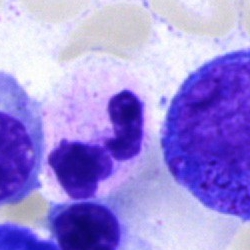 Bone marrow smear showing a segmented neutrophil.